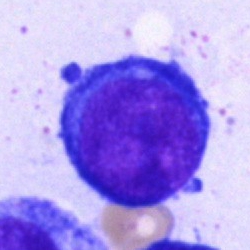
Cell type = pronormoblast.